Peripheral blood smear; 100× objective, oil immersion; field centered on one cell: 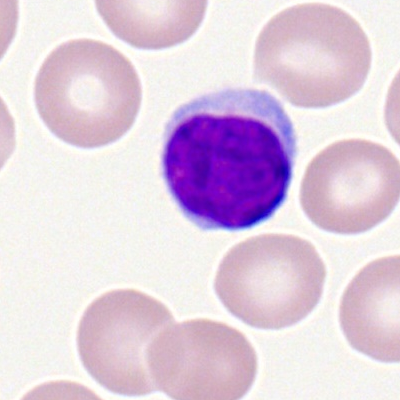
Specimen: peripheral blood film.
Morphological class: lymphocyte.
Lineage: lymphoid.